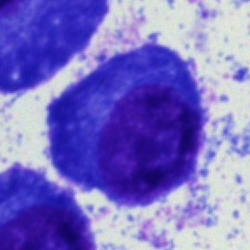 Impression — plasmacyte.